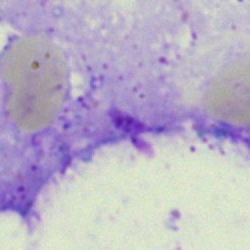An artefact.